Bone marrow aspirate smear. MGG-stained. Field centered on one cell:
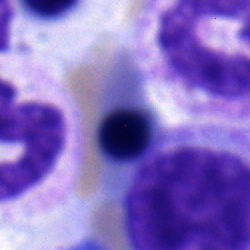 The cell shown is a neutrophil (band).